Bone marrow aspirate smear:
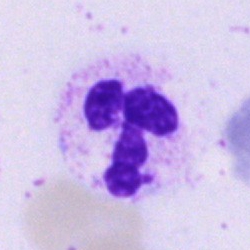Cell: neutrophil (segmented).